Bone marrow smear — 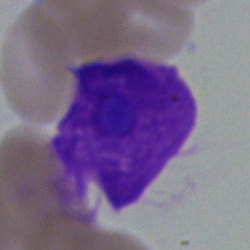 An artefact.